Peripheral blood smear; image size 400×400:
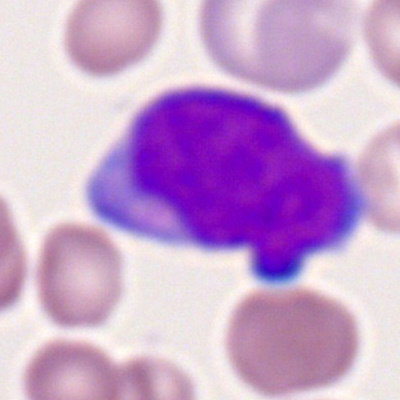

Q: What is shown here?
A: A myeloblast.